40× objective, oil immersion · bone marrow smear.
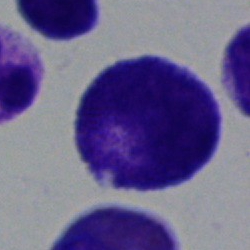A progranulocyte.